Bone marrow smear: 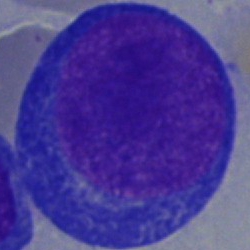

Cell type = proerythroblast.